Bone marrow smear — 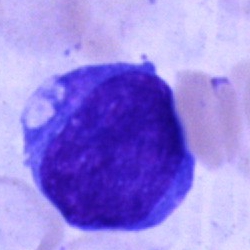This is a blast.